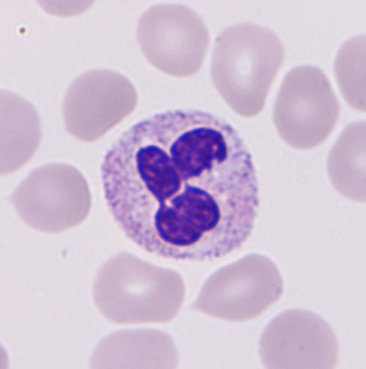
Acquisition: Peripheral blood smear. Q: What type of cell is this?
A: Neutrophilic granulocyte.